Bone marrow smear — 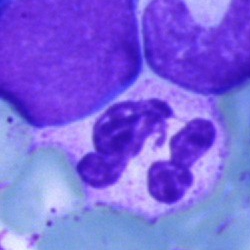
A polymorphonuclear neutrophil.